Brightfield, 40× oil-immersion objective. Bone marrow aspirate smear. Single-cell crop:
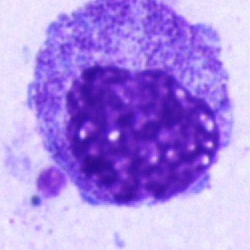

Specimen: bone marrow aspirate smear.
Cell type: promyelocyte.
Lineage: myeloid.